Bone marrow aspirate smear: 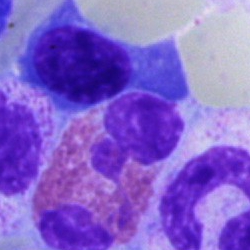
{"cell_type": "eosinophil", "lineage": "myeloid"}